Bone marrow aspirate smear; cropped around one cell; 250×250 px — 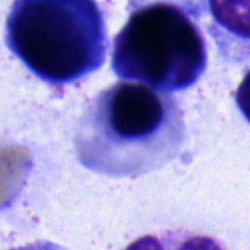 Morphology consistent with a nucleated red blood cell.